Romanowsky stain; peripheral blood smear
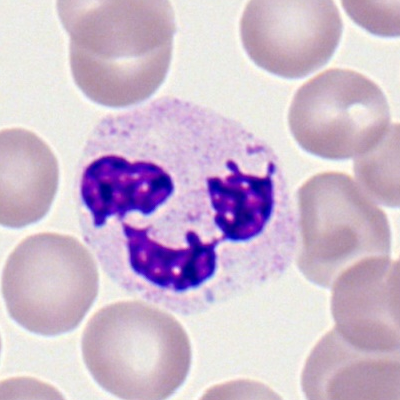{"cell_type": "segmented neutrophil"}